Bone marrow aspirate smear — 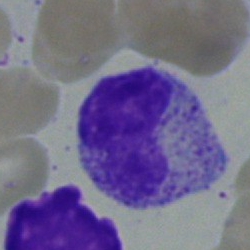
Impression — band-form neutrophil.